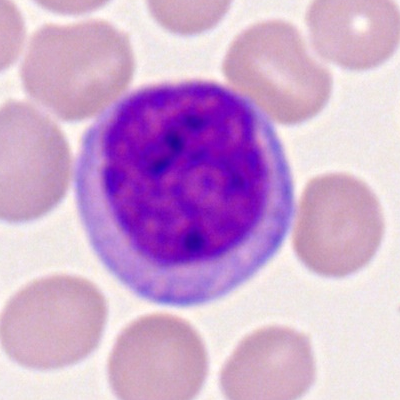

Morphological class: monocyte.